Bone marrow aspirate smear — 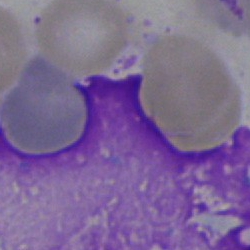
Q: What is shown here?
A: Artifact.